Bone marrow aspirate smear.
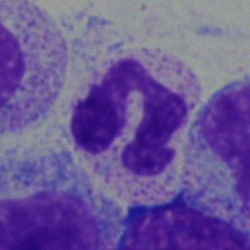Specimen: bone marrow smear.
Classification: segmented neutrophil.
Lineage: myeloid.